Bone marrow smear
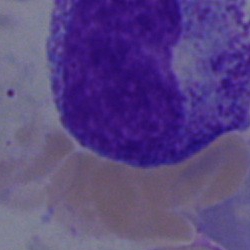
Morphological class — metamyelocyte.